Bone marrow smear
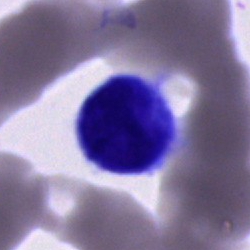 Unidentifiable cell.